Cell of interest centered in the field; bone marrow smear; brightfield microscopy, 40× oil immersion:
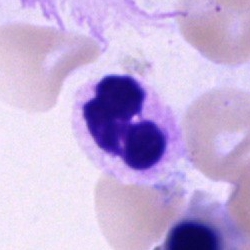

Q: What type of cell is this?
A: This is a segmented neutrophil.